250×250; bone marrow aspirate smear
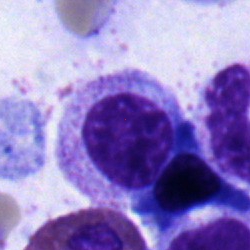 Showing a myelocyte.